Bone marrow smear:
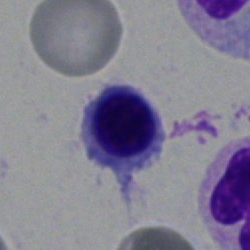

Morphology consistent with a normoblast.